Peripheral blood film: 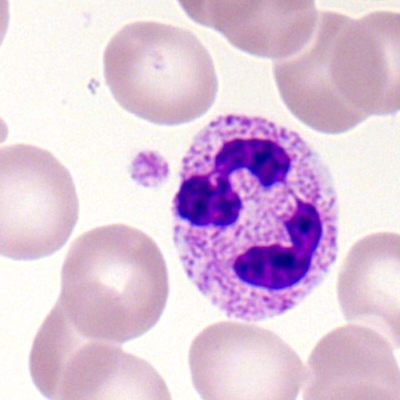

A neutrophil (segmented).